Bone marrow smear. 250×250 px:
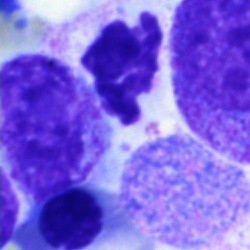

The cell is neutrophil (segmented).